Bone marrow smear.
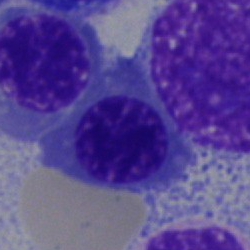 Impression — nucleated red blood cell.